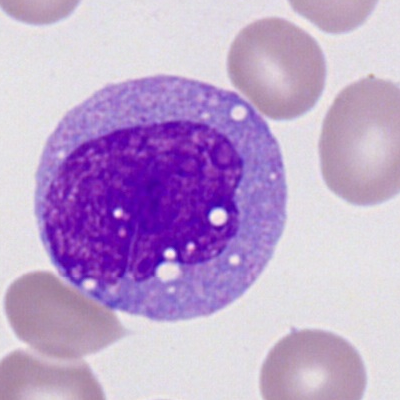
Cell at the center identified as a myeloblast.